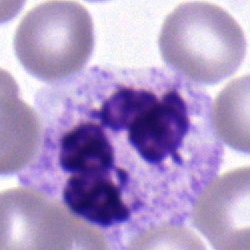Specimen: bone marrow aspirate smear.
Cell type: polymorphonuclear neutrophil.